Peripheral blood film.
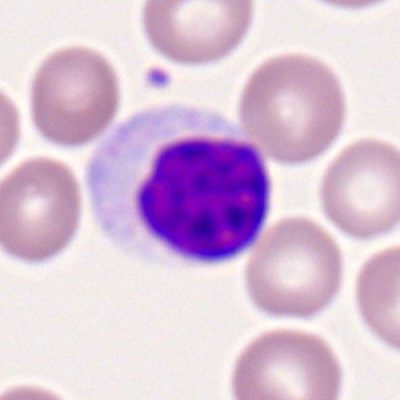

A lymphocyte.